Bone marrow smear:
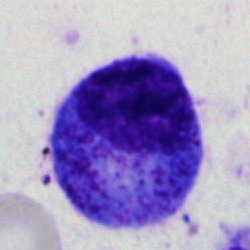

This is a promyelocyte.